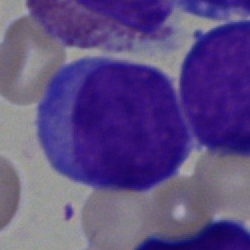

Q: What type of cell is this?
A: This is a blast.